Bone marrow smear
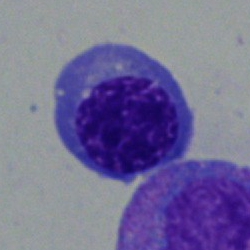Nucleated red cell.